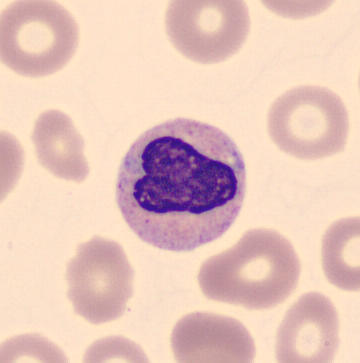

Cell of interest centered in the field.
Specimen: peripheral blood film.
Cell type: band neutrophil.
Lineage: myeloid.